Bone marrow aspirate smear
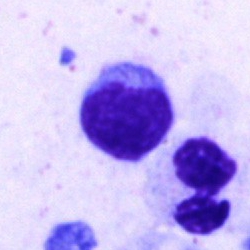Specimen: bone marrow aspirate smear.
Cell type: lymphocyte.
Lineage: lymphoid.